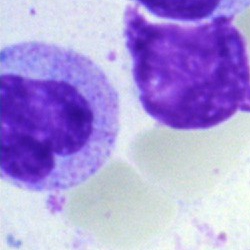

Morphological class = unidentifiable cell.